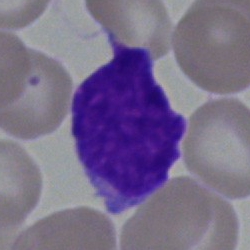
Single-cell crop from a bone marrow smear: blast.